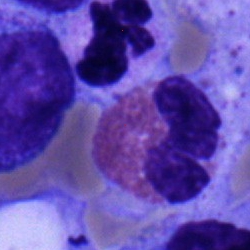
Eosinophilic granulocyte.